Bone marrow smear; brightfield microscopy, 40× oil immersion:
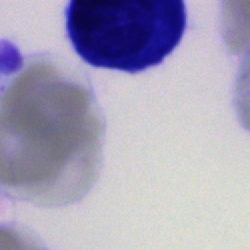

This is an unidentifiable cell.